Bone marrow aspirate smear — 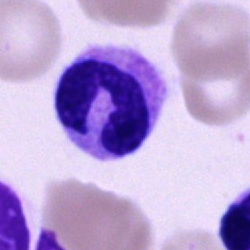
Morphology consistent with a band neutrophil.